Bone marrow smear. Field centered on one cell.
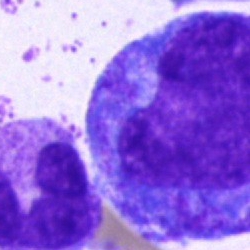

The cell is promyelocyte.